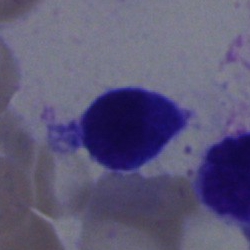 Q: Identify the cell.
A: Lymphocyte.